Field centered on one cell · bone marrow aspirate smear.
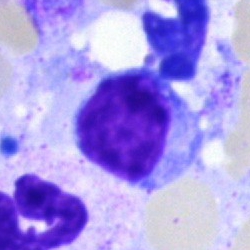

Impression → lymphocyte.